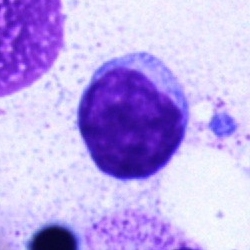
Bone marrow smear showing a lymphocyte.